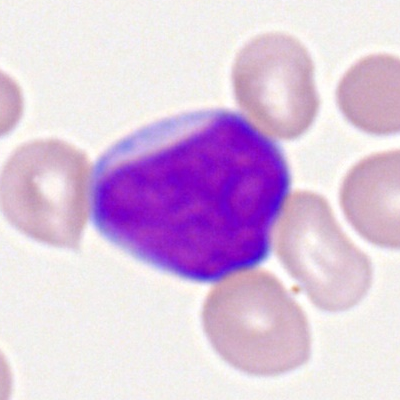 Specimen: peripheral blood smear.
Classification: myeloblast.
Lineage: myeloid.